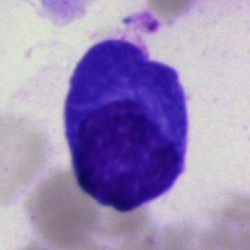

Impression — plasmacyte.